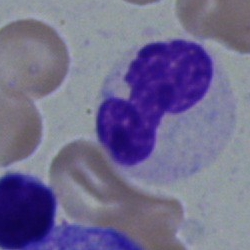 Q: What is the morphological classification of this cell?
A: This is a neutrophil (band).